Peripheral blood film: 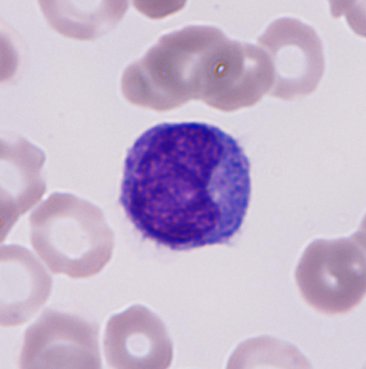Specimen: peripheral blood film.
Cell: monocyte.